Peripheral blood film.
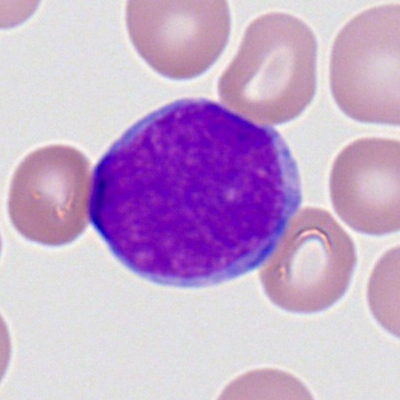
Morphology consistent with a myeloid blast.